Cell of interest centered in the field · bone marrow aspirate smear: 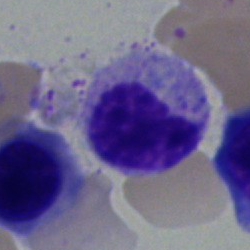Showing a myelocyte.